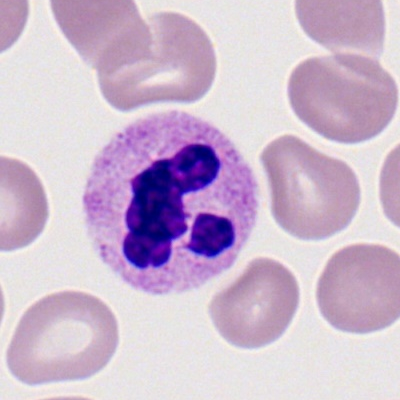
Q: Identify the cell.
A: A neutrophil (segmented).